Cell of interest centered in the field. Bone marrow smear. Brightfield microscopy, 40× oil immersion — 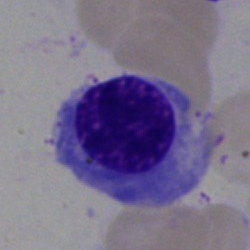

Q: What is the morphological classification of this cell?
A: A nucleated red blood cell.